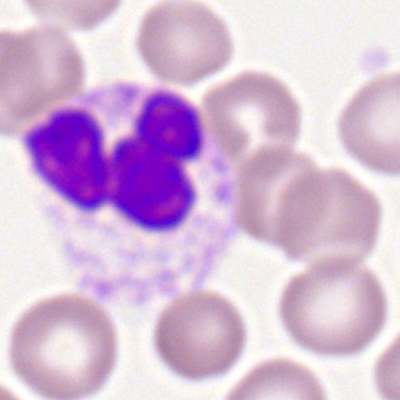

The cell shown is a segmented neutrophil.